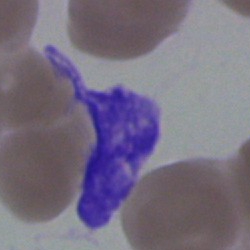

Showing an artifact.